Bone marrow smear · May-Grünwald-Giemsa stain · 250×250:
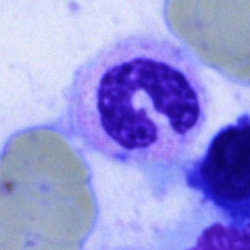
Q: What cell is this?
A: This is a segmented neutrophil.